Bone marrow aspirate smear · image size 250×250
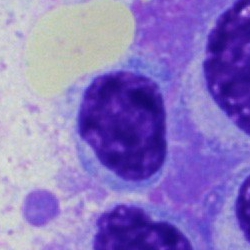Q: What cell is this?
A: This is a plasma cell.